Brightfield, 40× oil-immersion objective; bone marrow aspirate smear; cropped around one cell.
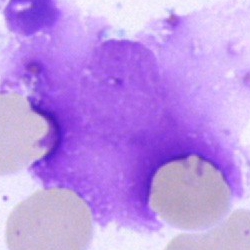

Cell at the center identified as an artifact.